Bone marrow aspirate smear
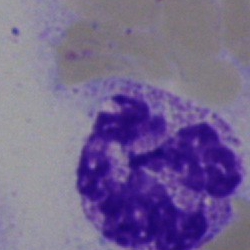
Q: What is the morphological classification of this cell?
A: Neutrophil (segmented).